MGG-stained; 40× oil immersion; bone marrow smear.
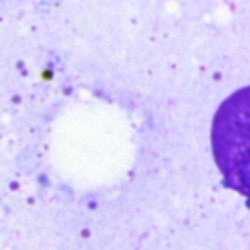Morphology consistent with an artifact.